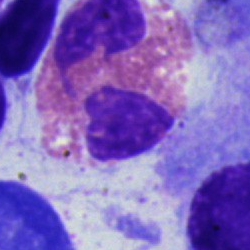
Morphology consistent with an eosinophil.